Brightfield, 40× oil-immersion objective · bone marrow smear · 250×250 px — 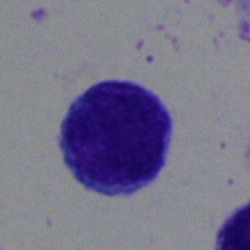

The classification is lymphocyte.